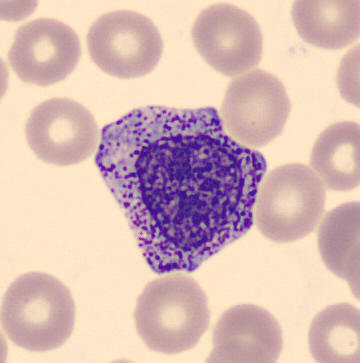
Preparation: Peripheral blood smear.
This is a progranulocyte.